Peripheral blood film.
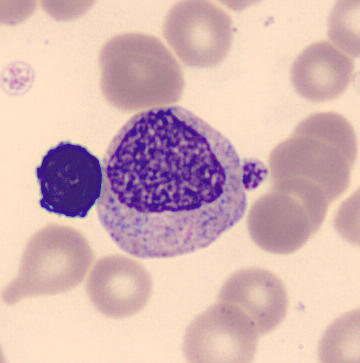

Identified as a myelocyte.